250×250 px. Bone marrow aspirate smear — 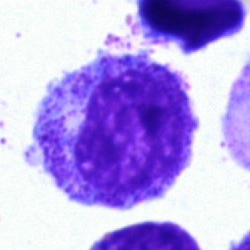

Cell at the center identified as a myelocyte.